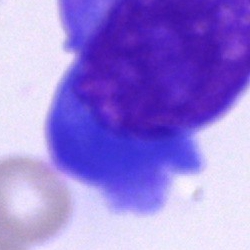
Morphology → plasmacyte.